Brightfield microscopy, 40× oil immersion. Bone marrow aspirate smear. Single-cell crop
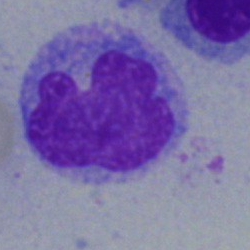 Classification — monocyte.